Bone marrow smear.
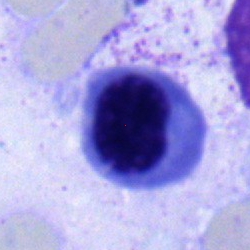

Morphology — normoblast.